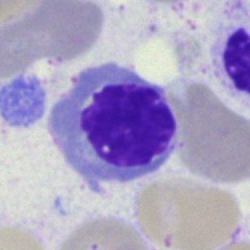 Classification — erythroblast.